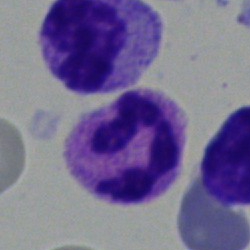 Morphological class = segmented neutrophil.